Bone marrow aspirate smear. Cell of interest centered in the field.
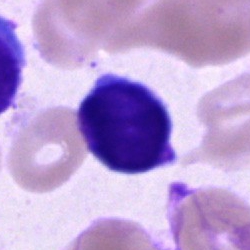
Showing a lymphocyte.